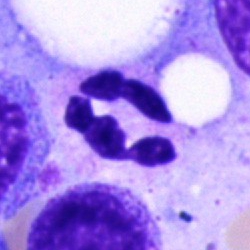
Cell — segmented neutrophil.